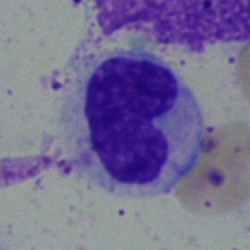A band-form neutrophil.